Bone marrow smear:
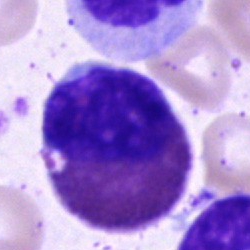 Showing an eosinophil.